250 by 250 pixels. Bone marrow aspirate smear. May-Grünwald-Giemsa/Pappenheim stain: 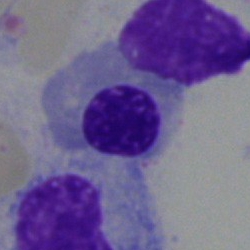
A nucleated red cell.